Bone marrow aspirate smear.
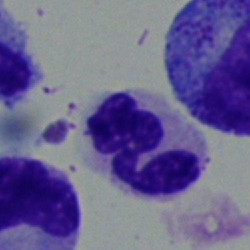

Specimen: bone marrow smear.
Morphological class: polymorphonuclear neutrophil.